Bone marrow smear: 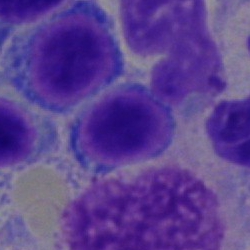Cell type: lymphocyte.